Bone marrow smear · brightfield, 40× oil-immersion objective · May-Grünwald-Giemsa stain: 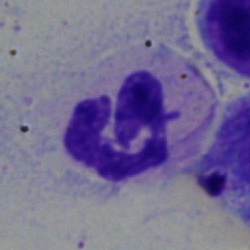

A segmented neutrophil.